Cell of interest centered in the field. Bone marrow aspirate smear:
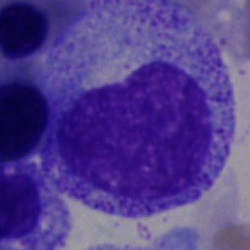
Q: What is shown here?
A: It is a promyelocyte.